Peripheral blood film.
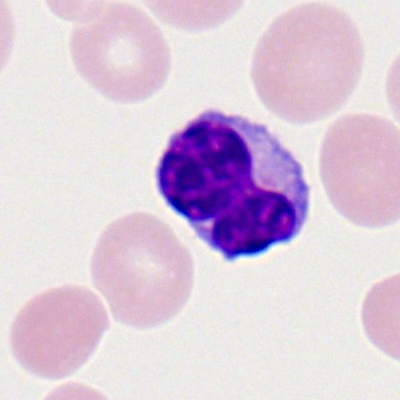

The cell shown is a typical lymphocyte.